250 by 250 pixels · bone marrow aspirate smear:
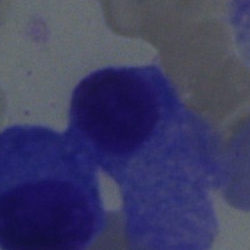

Classification — plasma cell.